Bone marrow smear.
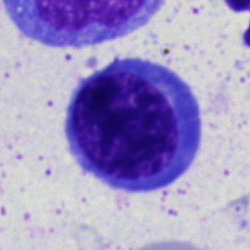
{"cell_type": "erythroblast", "lineage": "erythroid"}